Bone marrow aspirate smear · 250 by 250 pixels: 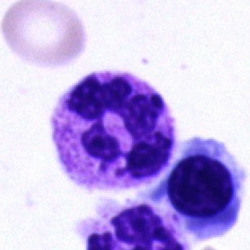 The cell shown is a segmented neutrophil.